400×400. Peripheral blood smear. Cell of interest centered in the field:
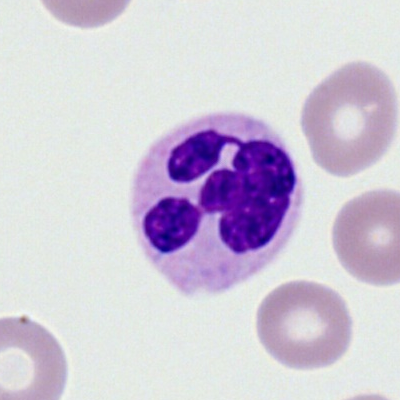
The cell type is polymorphonuclear neutrophil.